Bone marrow aspirate smear.
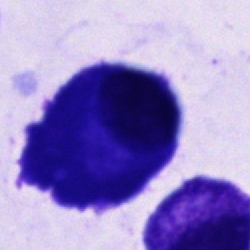 Specimen: bone marrow smear.
Cell type: plasmacyte.
Lineage: lymphoid.